250 by 250 pixels; bone marrow aspirate smear
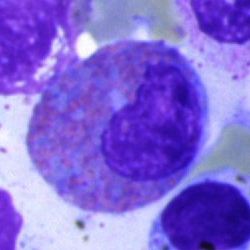 Morphology consistent with an eosinophilic granulocyte.